40× oil immersion · bone marrow aspirate smear
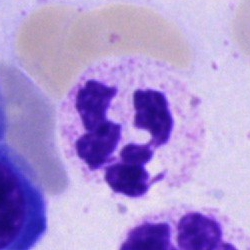Morphology — neutrophil (segmented).